Peripheral blood smear:
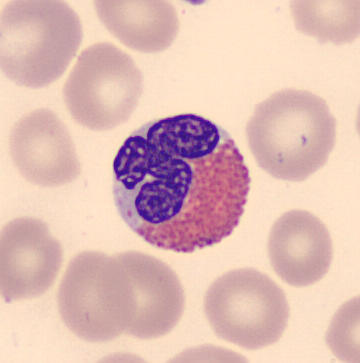
Specimen: peripheral blood film.
Morphological class: eosinophil.